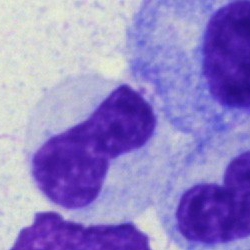 Morphological class: band-form neutrophil.